Bone marrow smear:
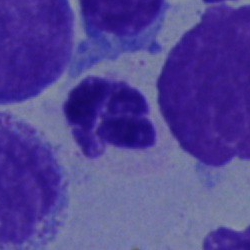Classification — neutrophil (segmented).